Bone marrow smear — 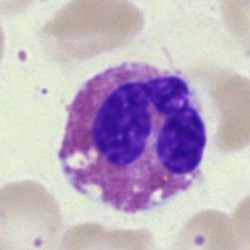
Classification — eosinophilic granulocyte.